Peripheral blood film
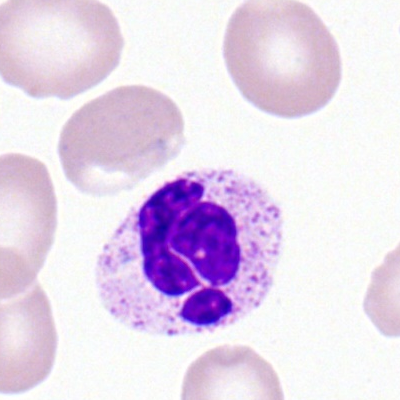Morphology consistent with a neutrophil (segmented).